Bone marrow aspirate smear:
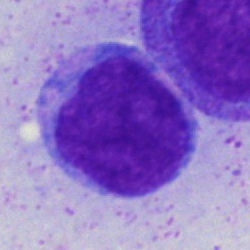 Morphology consistent with a blast cell.